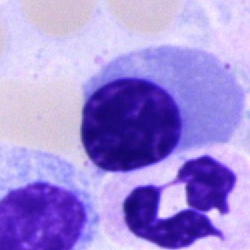
Morphology → normoblast.